Bone marrow smear.
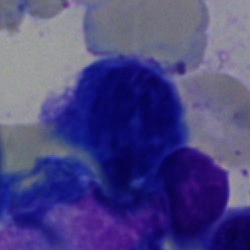

Cell type: artifact.